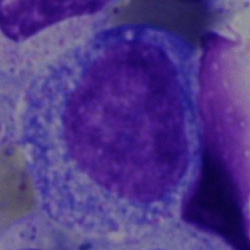

Q: What type of cell is this?
A: It is a progranulocyte.